Bone marrow smear.
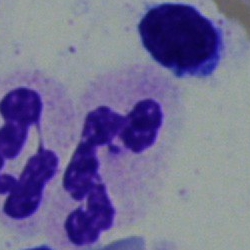

Q: What is the morphological classification of this cell?
A: Polymorphonuclear neutrophil.